Bone marrow aspirate smear. 250 by 250 pixels.
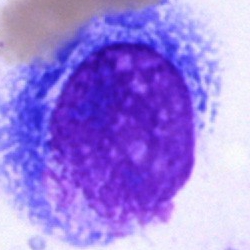

Morphology → eosinophilic granulocyte.